Bone marrow aspirate smear: 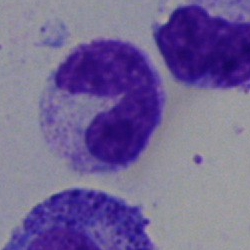Q: What is the morphological classification of this cell?
A: A segmented neutrophil.